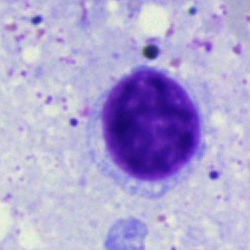Specimen: bone marrow smear.
Classification: artefact.